250×250 px; bone marrow aspirate smear
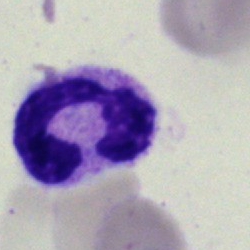
Q: Identify the cell.
A: This is a polymorphonuclear neutrophil.